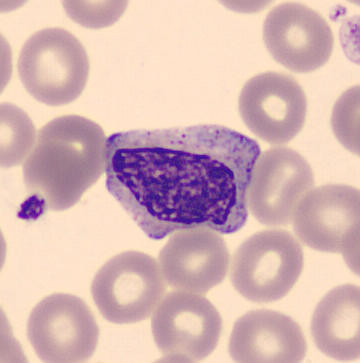

Q: What type of cell is this?
A: A myelocyte.